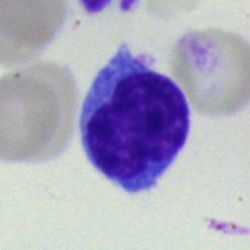Impression — lymphocyte.